Peripheral blood smear:
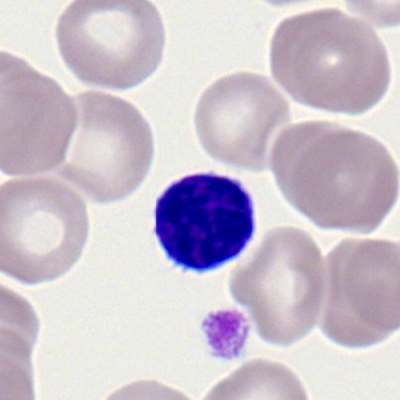 Q: What is shown here?
A: Lymphocyte.